Field centered on one cell · bone marrow aspirate smear — 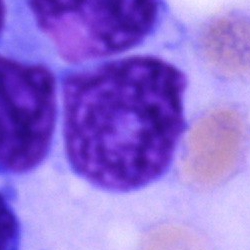

Classification — unidentifiable cell.